Brightfield microscopy, 40× oil immersion; image size 250×250; bone marrow smear
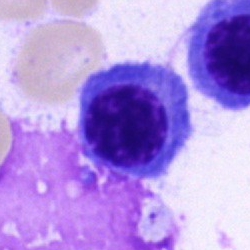

Specimen: bone marrow smear.
Cell type: erythroblast.
Lineage: erythroid.